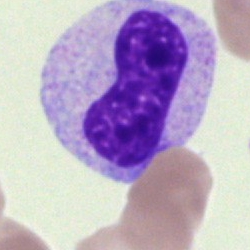 A metamyelocyte on a bone marrow smear.